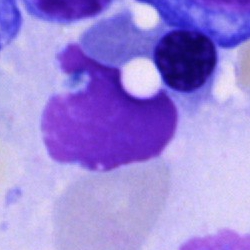
Artifact.